Bone marrow smear.
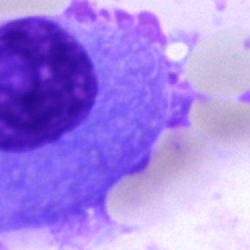 Specimen: bone marrow smear.
Cell type: plasma cell.
Lineage: lymphoid.